Cropped around one cell. Bone marrow aspirate smear
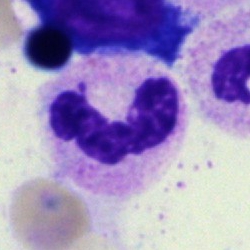

Morphology consistent with a segmented neutrophil.